Bone marrow smear · May-Grünwald-Giemsa/Pappenheim stain
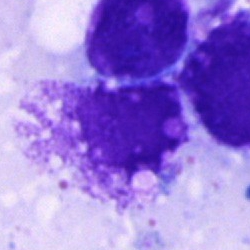
Artefact.